Bone marrow aspirate smear
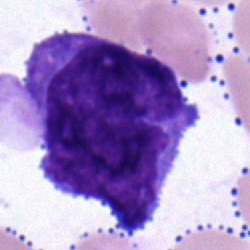 The cell shown is a blast.